Bone marrow smear · single-cell crop.
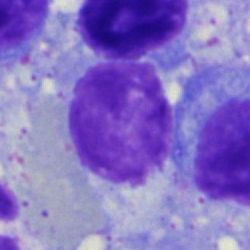

Cell type — artefact.